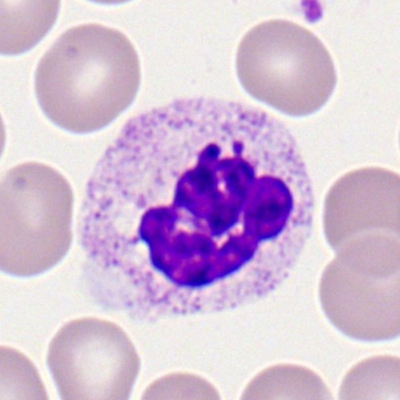Specimen: peripheral blood smear.
Classification: neutrophil (segmented).
Lineage: myeloid.